Cropped around one cell · bone marrow smear · 250×250 px:
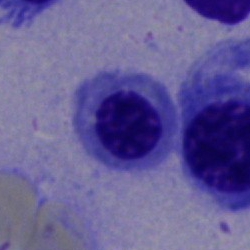Q: What is the morphological classification of this cell?
A: It is a nucleated red blood cell.